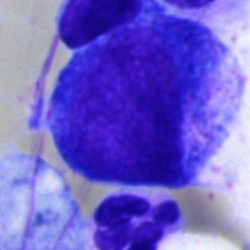Q: What cell is this?
A: This is a promyelocyte.